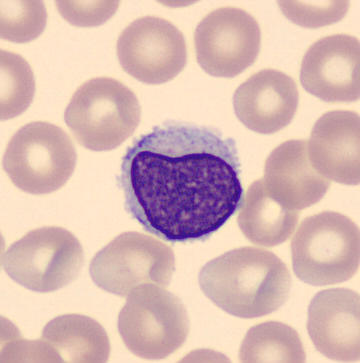 This is a lymphocyte.

Imaged on a CellaVision DM96 analyser. Peripheral blood film.